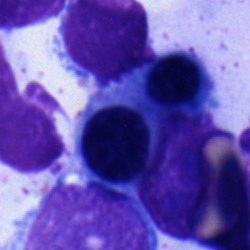Q: Which cell type is shown here?
A: Nucleated red cell.